Bone marrow aspirate smear; brightfield, 40× oil-immersion objective: 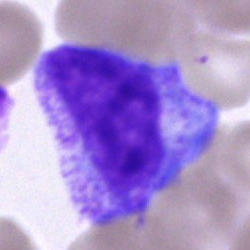
Morphology consistent with a promyelocyte.